Pappenheim-stained; bone marrow aspirate smear:
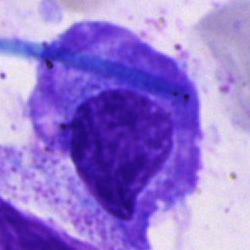

Specimen: bone marrow smear.
Cell: plasma cell.